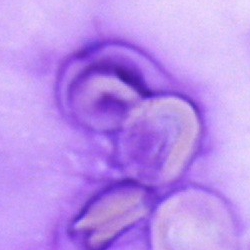
Bone marrow aspirate smear, cell at the center — artefact.